Bone marrow aspirate smear — 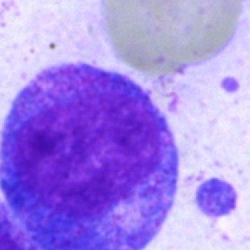The cell shown is a promyelocyte.